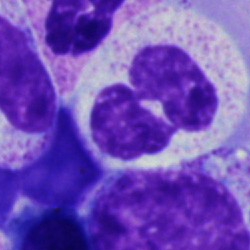
Cell at the center identified as a segmented neutrophil.